Bone marrow aspirate smear
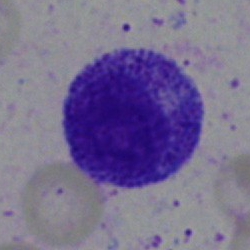Morphology — myelocyte.